Bone marrow smear:
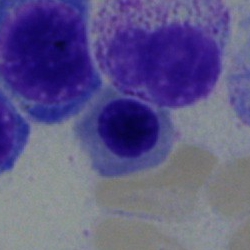
Specimen: bone marrow aspirate smear.
Cell type: nucleated red cell.
Lineage: erythroid.